40× objective, oil immersion · bone marrow smear · cropped around one cell: 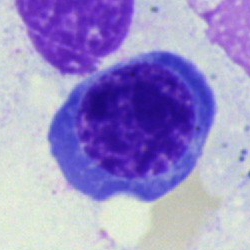Morphology → nucleated red blood cell.